Bone marrow aspirate smear.
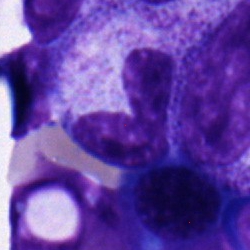
Specimen: bone marrow smear.
Cell: stab cell.